Peripheral blood film:
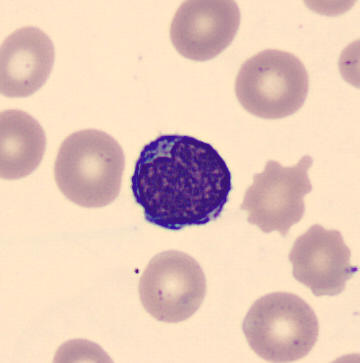Lymphocyte.